Bone marrow aspirate smear:
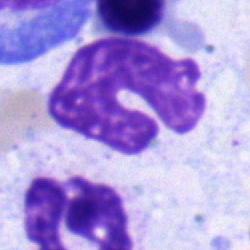
Q: What is shown here?
A: A band neutrophil.